Bone marrow smear.
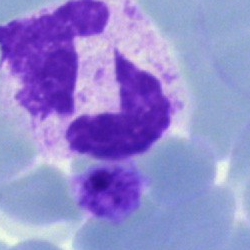

Q: What type of cell is this?
A: A segmented neutrophil.